May-Grünwald-Giemsa/Pappenheim stain. Bone marrow aspirate smear:
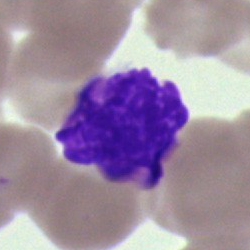Morphological class — artifact.